Bone marrow smear; 250×250:
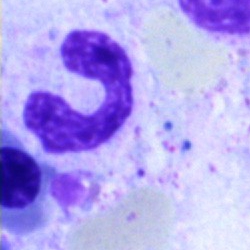

Cell at the center identified as a polymorphonuclear neutrophil.